Bone marrow smear:
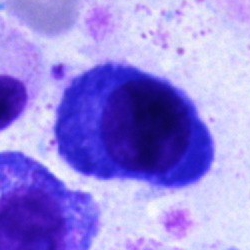Cell at the center identified as a plasmacyte.